May-Grünwald-Giemsa stain · bone marrow smear
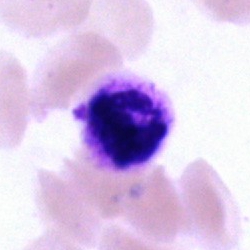Cell at the center identified as a polymorphonuclear neutrophil.